Bone marrow smear — 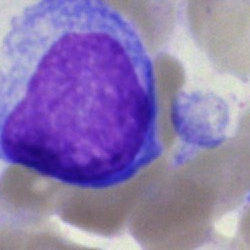Morphology → blast cell.